Bone marrow smear · image size 250×250:
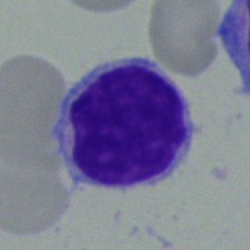 Cell — lymphocyte.